Bone marrow aspirate smear. Pappenheim-stained: 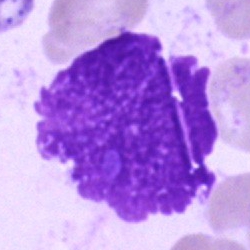 Impression → artifact.